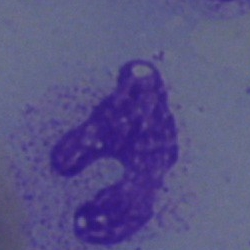Morphological class: neutrophil (segmented).